Bone marrow smear — 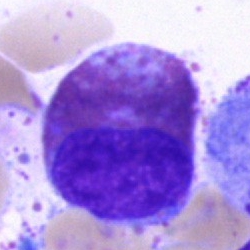
Cell type — eosinophilic granulocyte.